Bone marrow smear: 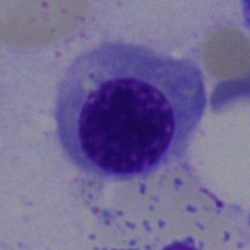Classification — nucleated red blood cell.